Bone marrow aspirate smear: 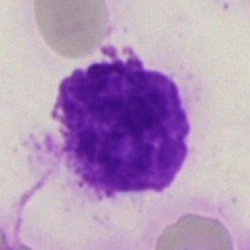
Classification = artifact.